Bone marrow smear — 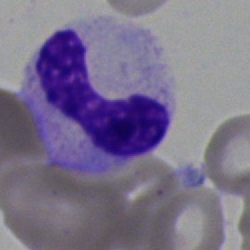Showing a band neutrophil.